250 by 250 pixels · bone marrow smear:
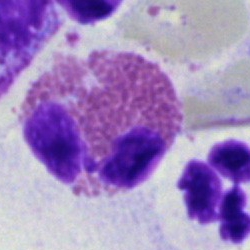Classification — eosinophil.